Bone marrow smear: 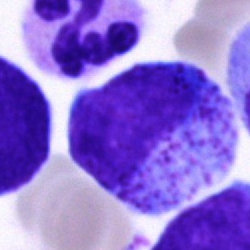 {"cell_type": "progranulocyte", "lineage": "myeloid"}